Bone marrow aspirate smear.
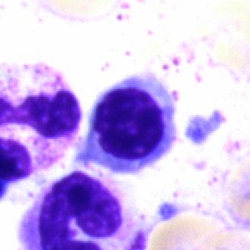 Morphology → erythroblast.